Bone marrow smear:
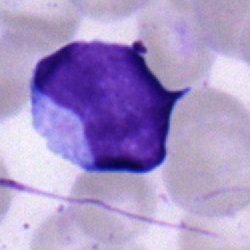
Q: Which cell type is shown here?
A: It is a lymphocyte.